Peripheral blood film. Romanowsky stain: 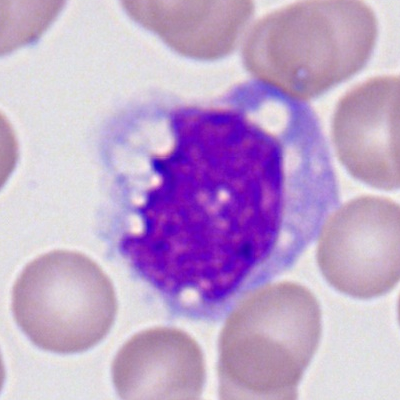

Morphology — monocyte.